Bone marrow smear · 250×250 px:
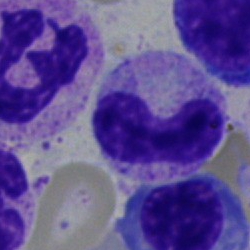
Cell at the center identified as a band-form neutrophil.